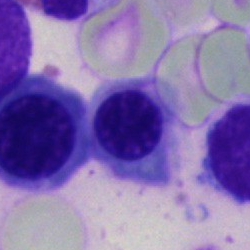

Q: Identify the cell.
A: A nucleated red blood cell.